May-Grünwald-Giemsa stain; 250×250 px; bone marrow smear.
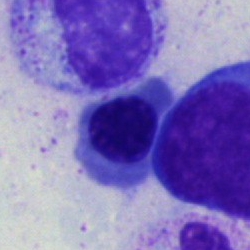 Morphology — erythroblast.